Bone marrow aspirate smear; Pappenheim-stained; cropped around one cell.
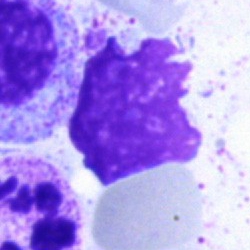 Showing an artefact.